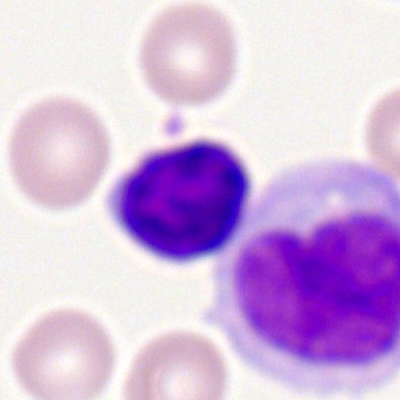 Specimen: peripheral blood smear.
Morphological class: typical lymphocyte.